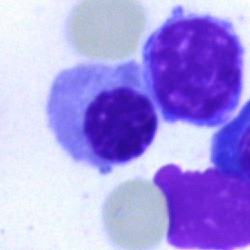This is an erythroblast.